40× oil immersion. Bone marrow smear. Cropped around one cell:
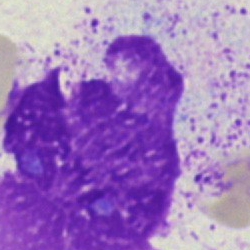

Cell at the center identified as an artefact.